Single-cell crop · bone marrow aspirate smear · brightfield, 40× oil-immersion objective: 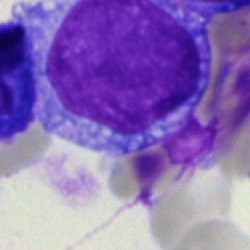

Specimen: bone marrow smear.
Cell type: blast.